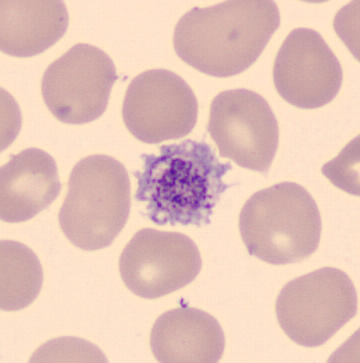

Morphology — thrombocyte.